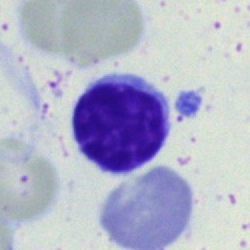A lymphocyte.